Bone marrow smear; Pappenheim-stained.
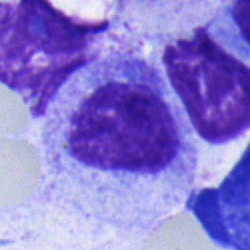
Cell type: myelocyte.